Bone marrow aspirate smear — 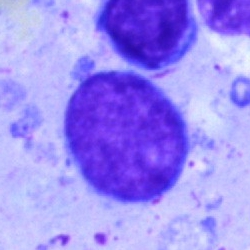 {"cell_type": "blast"}